Bone marrow aspirate smear; 250 by 250 pixels; Pappenheim-stained
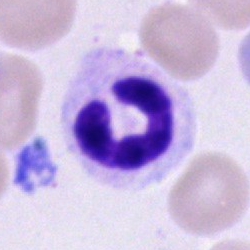 The cell shown is a polymorphonuclear neutrophil.